Peripheral blood smear. Brightfield, 100× oil-immersion objective — 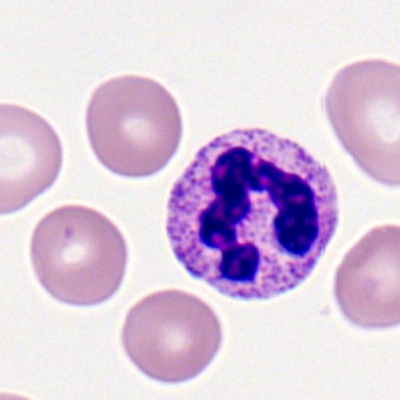
Morphology — polymorphonuclear neutrophil.